MGG-stained. Bone marrow smear. Cell of interest centered in the field.
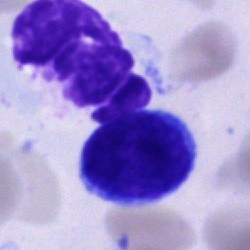Q: Identify the cell.
A: An unidentifiable cell.